Bone marrow smear
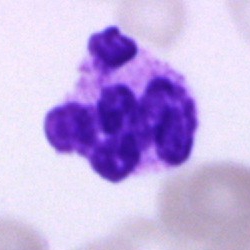

Q: Identify the cell.
A: It is a neutrophil (segmented).